Bone marrow aspirate smear.
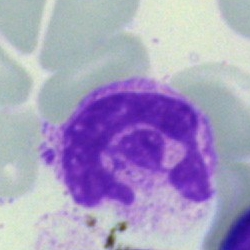

Cell type: neutrophil (segmented).